Bone marrow smear; 40× oil immersion; May-Grünwald-Giemsa stain: 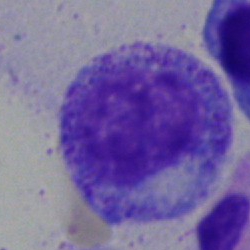
Cell: myelocyte.